Image size 250×250. Bone marrow aspirate smear. Pappenheim-stained
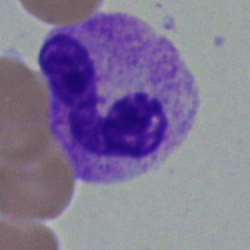 Impression → band-form neutrophil.